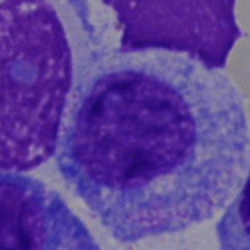 The cell shown is a progranulocyte.